Bone marrow aspirate smear. Brightfield, 40× oil-immersion objective.
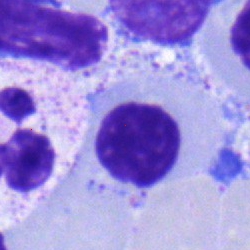Q: What type of cell is this?
A: A nucleated red blood cell.